Bone marrow aspirate smear · cell of interest centered in the field
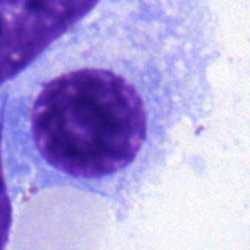
Showing a plasmacyte.